Bone marrow smear: 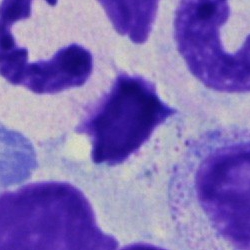Morphology consistent with an artifact.